Bone marrow aspirate smear.
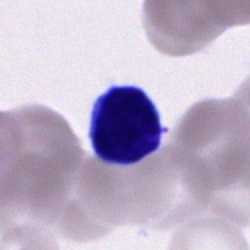
A lymphocyte.